Bone marrow smear:
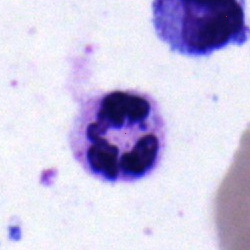
Cell type = polymorphonuclear neutrophil.